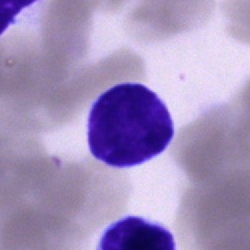Morphology consistent with a lymphocyte.